Peripheral blood smear — 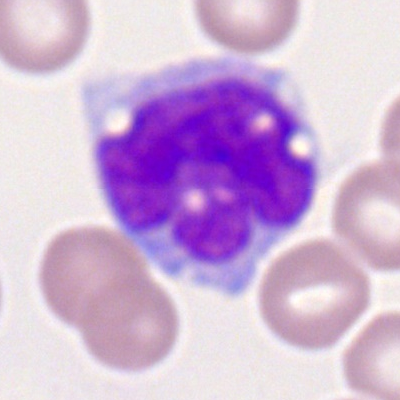

Q: Which cell type is shown here?
A: Monocyte.